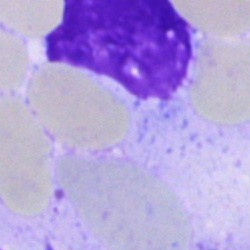Morphological class — artifact.